Cropped around one cell. Romanowsky-type stain. Peripheral blood smear:
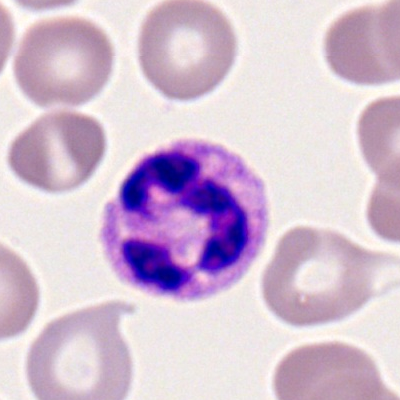

The cell shown is a polymorphonuclear neutrophil.